40× oil immersion; bone marrow aspirate smear; field centered on one cell
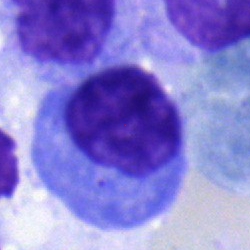 Q: Which cell type is shown here?
A: A plasmacyte.